Bone marrow smear:
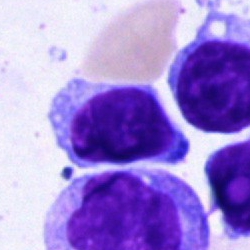

Impression → lymphocyte.